Bone marrow aspirate smear: 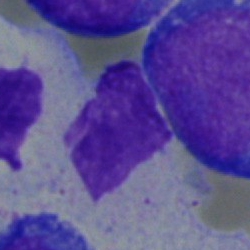

Morphological class: blast cell.